Peripheral blood smear. Romanowsky stain:
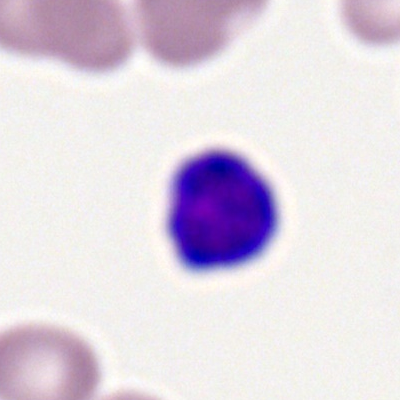Q: Which cell type is shown here?
A: Lymphocyte.